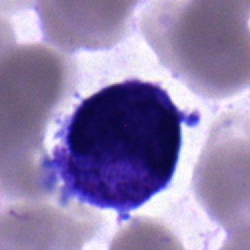

The cell type is blast cell.